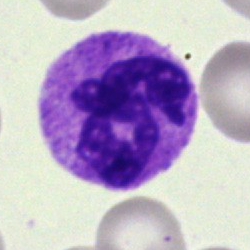
Impression → segmented neutrophil.